Bone marrow aspirate smear: 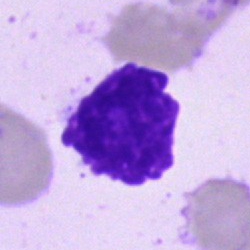
Q: What is shown here?
A: It is an artefact.